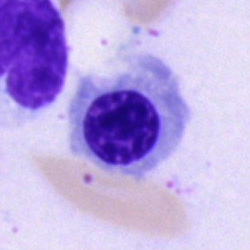
A nucleated red blood cell.